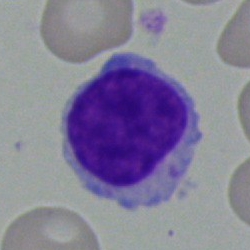Specimen: bone marrow smear.
Morphological class: lymphocyte.